Bone marrow aspirate smear:
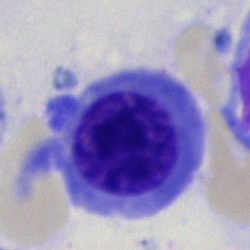Cell: nucleated red blood cell.